Brightfield microscopy, 40× oil immersion. Bone marrow smear. 250×250 — 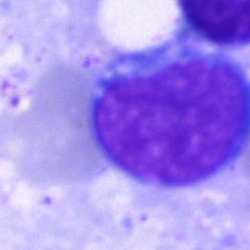 Impression — blast.